Bone marrow aspirate smear: 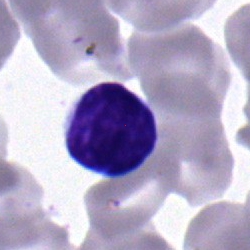 The classification is lymphocyte.